Bone marrow smear; cell of interest centered in the field; 40× objective, oil immersion — 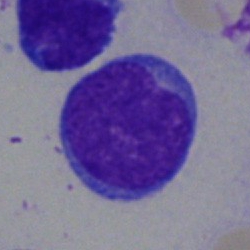
Showing a progranulocyte.